Bone marrow smear · image size 250×250 — 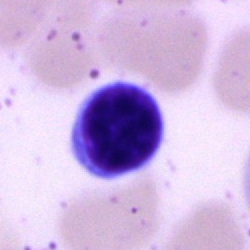
Showing a lymphocyte.